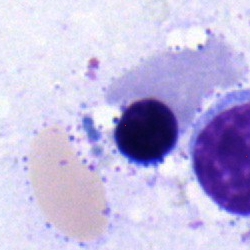 Classification = nucleated red blood cell.